Bone marrow smear; Pappenheim-stained
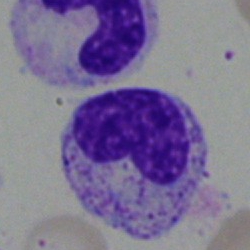
Morphological class — metamyelocyte.